Bone marrow aspirate smear:
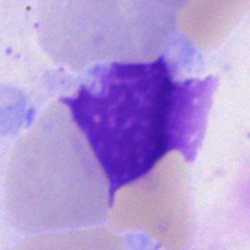Q: What is shown here?
A: It is an artifact.